Brightfield, 40× oil-immersion objective; bone marrow smear:
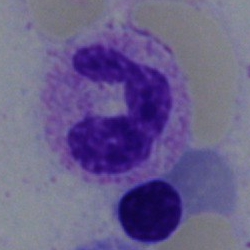 Morphological class: neutrophil (segmented).